Brightfield microscopy, 40× oil immersion · bone marrow smear: 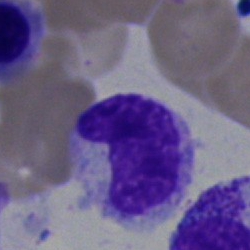

Specimen: bone marrow aspirate smear.
Morphological class: neutrophil (band).
Lineage: myeloid.